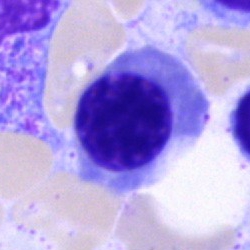

The classification is erythroblast.